Bone marrow aspirate smear; cropped around one cell: 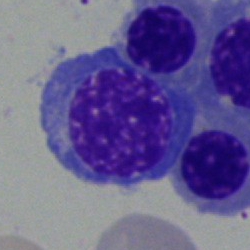

The morphological class is nucleated red blood cell.